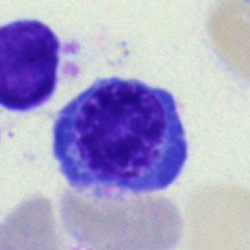
{"cell_type": "nucleated red cell"}